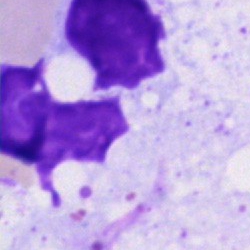
Bone marrow aspirate smear, cell at the center — artifact.